Brightfield, 40× oil-immersion objective · bone marrow smear
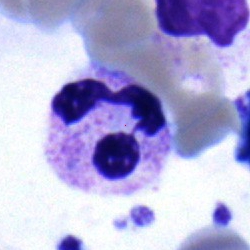A segmented neutrophil.